Bone marrow aspirate smear. 250×250.
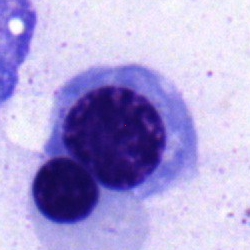

{"cell_type": "erythroblast", "lineage": "erythroid"}